Bone marrow smear: 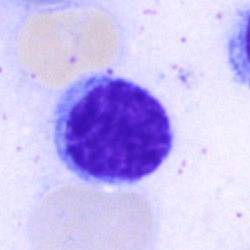

Showing a lymphocyte.